Bone marrow aspirate smear: 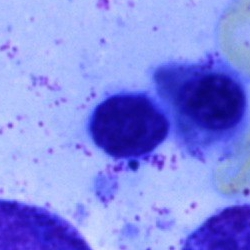Morphological class = erythroblast.